Cell of interest centered in the field; bone marrow smear
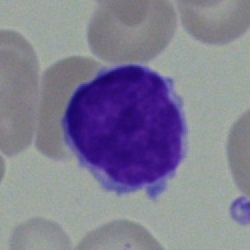
Lymphocyte.